Bone marrow aspirate smear · field centered on one cell · 250 by 250 pixels.
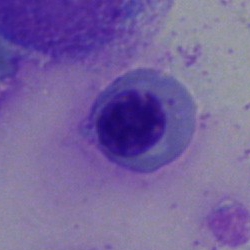 Morphological class: nucleated red blood cell.